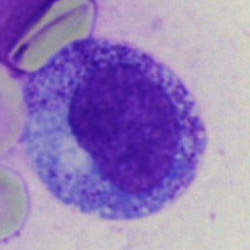 Specimen: bone marrow aspirate smear.
Morphological class: myelocyte.
Lineage: myeloid.